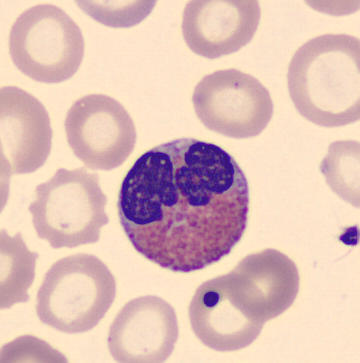 The cell shown is an eosinophil.